Bone marrow smear — 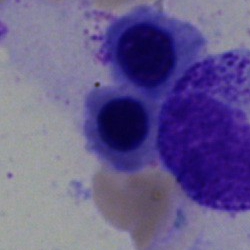Morphology consistent with a nucleated red blood cell.